Cropped around one cell. Bone marrow smear — 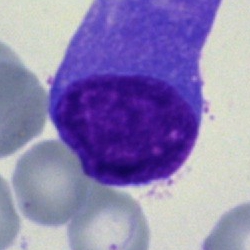Monocyte.